Cell of interest centered in the field. Bone marrow smear
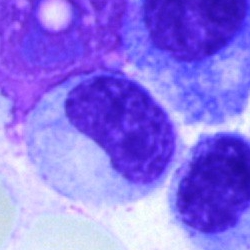
Cell: metamyelocyte.